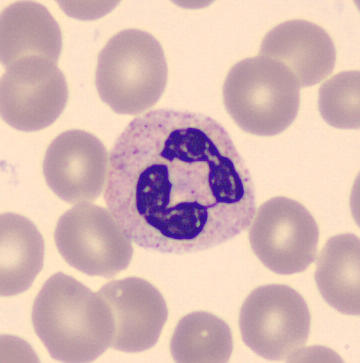
360×363 px · peripheral blood smear · cropped around one cell. Morphological class — neutrophil (segmented).